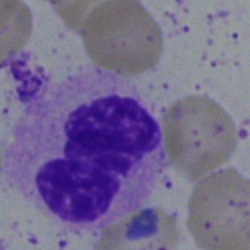
Impression → neutrophil (segmented).